Bone marrow smear: 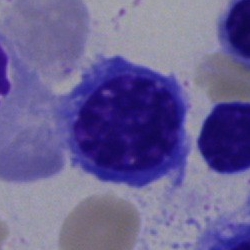Impression — normoblast.